Bone marrow smear. Image size 250×250. Single-cell crop: 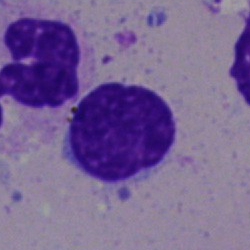

Q: Which cell type is shown here?
A: A lymphocyte.